Bone marrow smear: 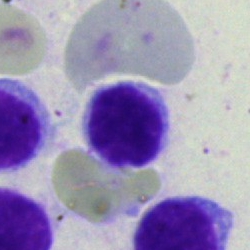

Impression → lymphocyte.